Image size 250×250 · bone marrow aspirate smear: 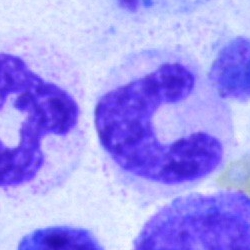

Specimen: bone marrow smear.
Cell type: band neutrophil.
Lineage: myeloid.